Image size 400×400; peripheral blood smear — 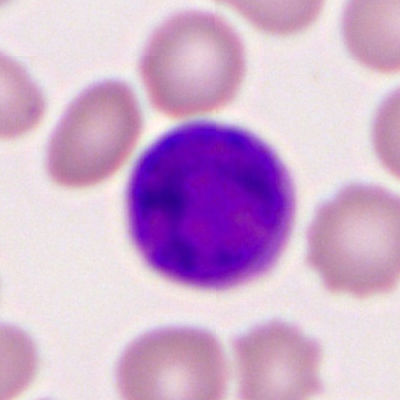

Classification — myeloid blast.